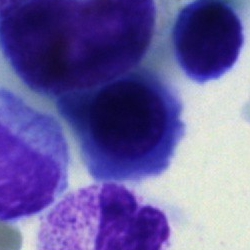 Impression → nucleated red cell.